Bone marrow smear.
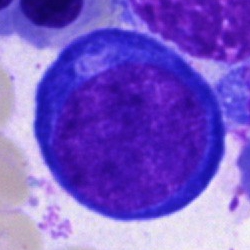

Impression — proerythroblast.